Bone marrow aspirate smear:
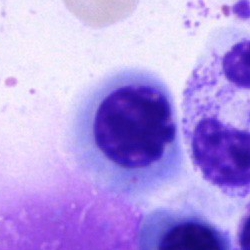
{"cell_type": "nucleated red blood cell"}